Bone marrow smear: 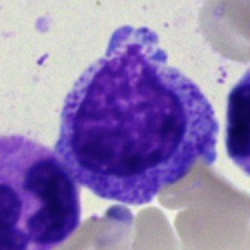
The cell type is myelocyte.